40× objective, oil immersion · bone marrow smear:
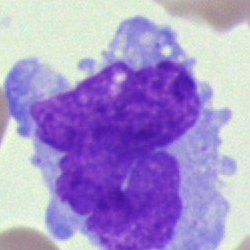
Specimen: bone marrow aspirate smear.
Cell type: monocyte.
Lineage: myeloid.